Brightfield, 40× oil-immersion objective; bone marrow smear; 250 by 250 pixels — 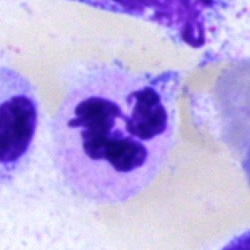

The cell shown is a polymorphonuclear neutrophil.